Cell of interest centered in the field. Bone marrow aspirate smear. Brightfield, 40× oil-immersion objective — 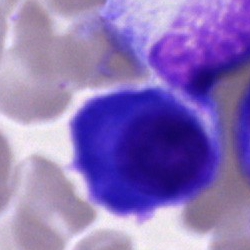
Morphology consistent with a plasma cell.